Peripheral blood film. Field centered on one cell — 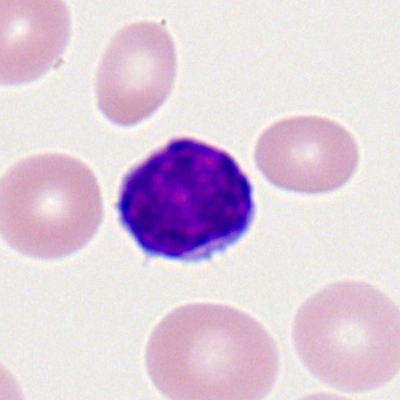

Specimen: peripheral blood smear.
Cell type: lymphocyte.
Lineage: lymphoid.